Romanowsky-type stain. Peripheral blood film.
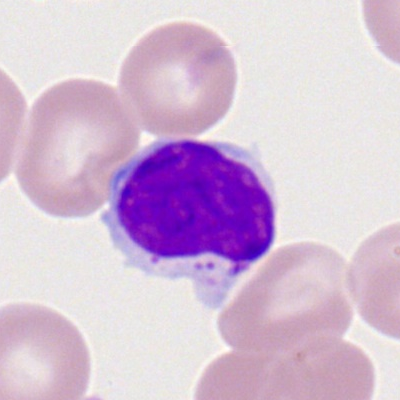Cell at the center identified as a lymphocyte.